Bone marrow aspirate smear — 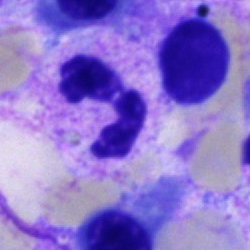 Cell: polymorphonuclear neutrophil.